Image size 400×400. Peripheral blood smear — 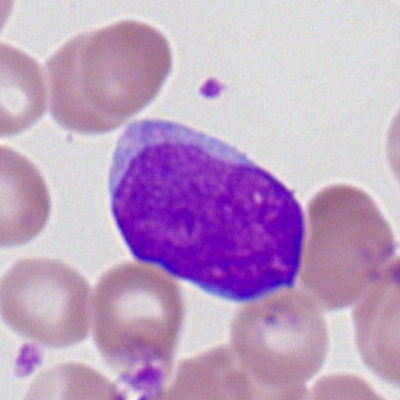Cell at the center identified as a myeloid blast.